May-Grünwald-Giemsa stain; bone marrow smear
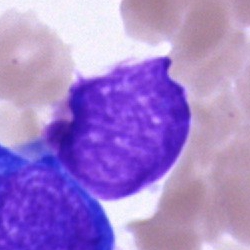
Classification = artefact.